Single-cell crop; bone marrow smear; 40× oil immersion:
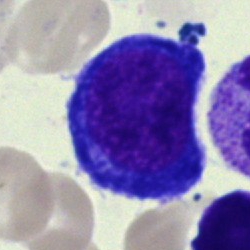Q: What is shown here?
A: This is a nucleated red cell.